Bone marrow smear — 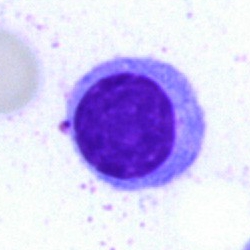Specimen: bone marrow aspirate smear.
Cell type: normoblast.
Lineage: erythroid.